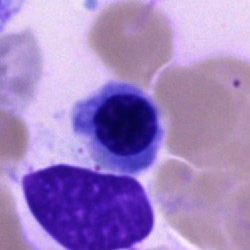
{"cell_type": "nucleated red cell", "lineage": "erythroid"}